Field centered on one cell; peripheral blood smear — 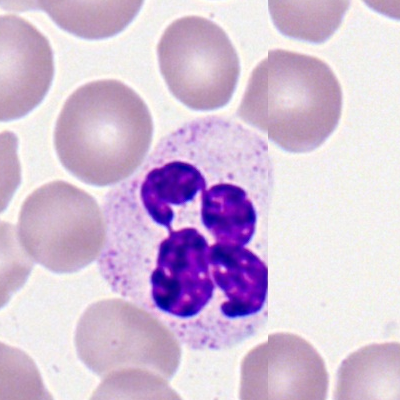
Impression → segmented neutrophil.